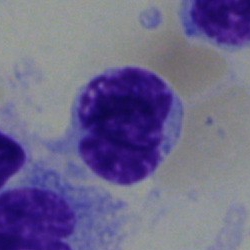

Q: What is the morphological classification of this cell?
A: Lymphocyte.